May-Grünwald-Giemsa/Pappenheim stain; bone marrow smear: 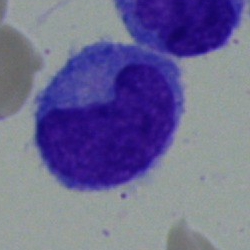
Impression — plasmacyte.